Bone marrow aspirate smear.
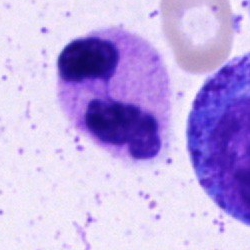

Polymorphonuclear neutrophil.